Bone marrow aspirate smear · single-cell crop.
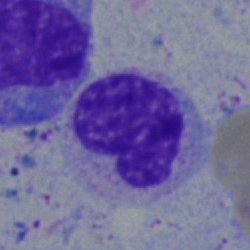 Band neutrophil.